Cropped around one cell · bone marrow aspirate smear — 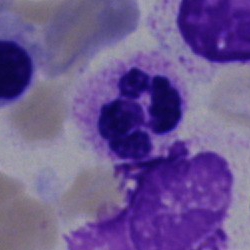This is a neutrophil (segmented).